Image size 400×400 · peripheral blood film · Romanowsky stain:
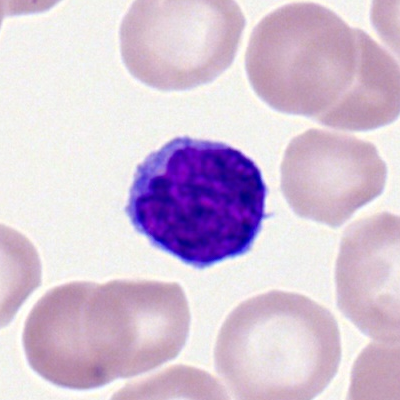
{"cell_type": "lymphocyte", "lineage": "lymphoid"}